Bone marrow smear: 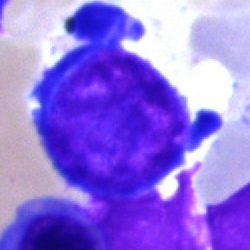 Q: What is shown here?
A: This is an erythroblast.